Bone marrow aspirate smear — 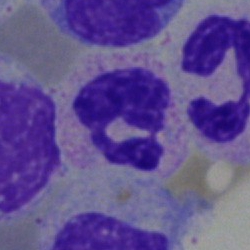

Q: What type of cell is this?
A: Segmented neutrophil.